May-Grünwald-Giemsa/Pappenheim stain. Bone marrow smear.
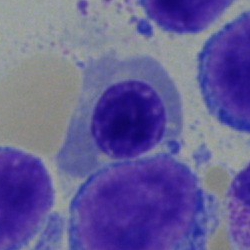Specimen: bone marrow aspirate smear.
Cell: erythroblast.